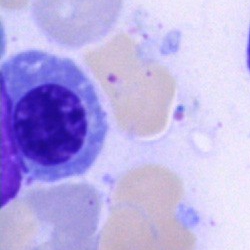

Cell type = erythroblast.